Bone marrow aspirate smear · 250×250 · brightfield, 40× oil-immersion objective: 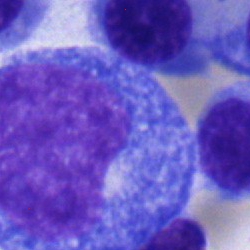 Q: Identify the cell.
A: A nucleated red blood cell.